Bone marrow aspirate smear
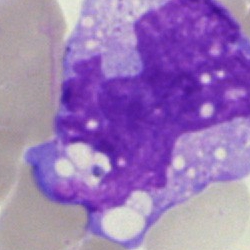Classification: monocyte.